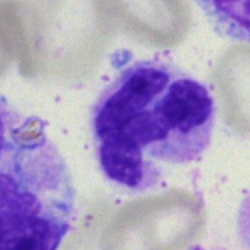 A neutrophil (segmented) on a bone marrow smear.